Bone marrow smear — 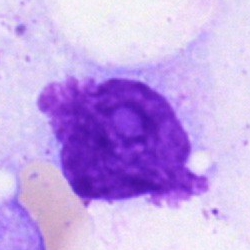Specimen: bone marrow smear.
Morphological class: artefact.